Bone marrow smear; Pappenheim-stained: 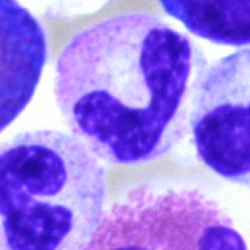
Morphology — polymorphonuclear neutrophil.